Single-cell crop. Bone marrow aspirate smear: 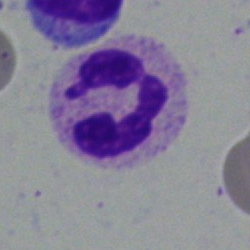 Cell type: segmented neutrophil.